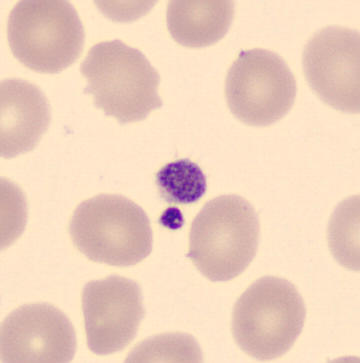CellaVision DM96 digital cell image · peripheral blood film · May Grünwald-Giemsa stain. {"cell_type": "platelet (thrombocyte)"}